Bone marrow smear.
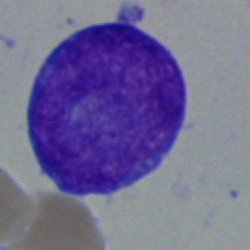

Q: What is shown here?
A: Blast.